Bone marrow smear: 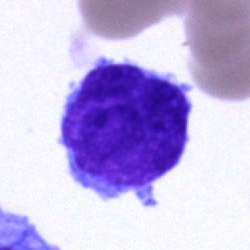

The cell is blast.